Single-cell crop. Bone marrow aspirate smear — 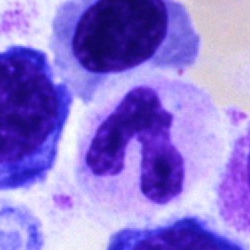
This is a band neutrophil.